Bone marrow aspirate smear · brightfield, 40× oil-immersion objective
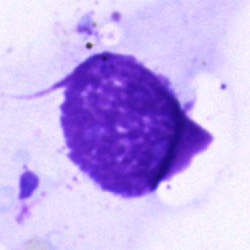 Morphological class: artifact.